Cropped around one cell · bone marrow aspirate smear
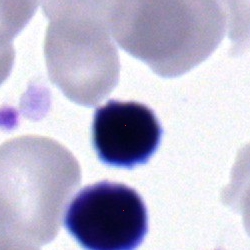 The cell shown is a lymphocyte.